Bone marrow aspirate smear
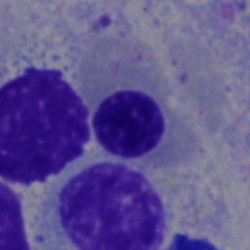
{"cell_type": "nucleated red cell", "lineage": "erythroid"}